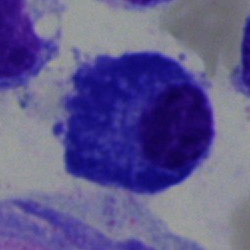
Q: What type of cell is this?
A: A plasmacyte.